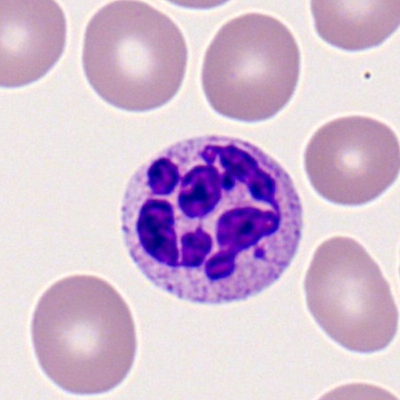Neutrophil (segmented).